Bone marrow smear
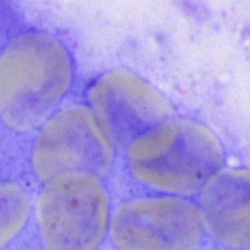

This is an artifact.